Cell of interest centered in the field; bone marrow aspirate smear: 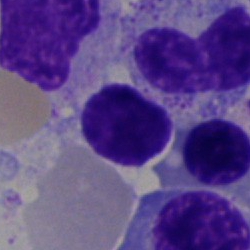 Q: What type of cell is this?
A: A lymphocyte.